Bone marrow aspirate smear.
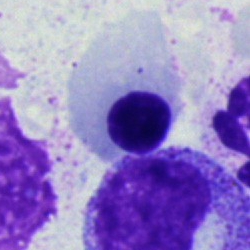

A nucleated red blood cell.